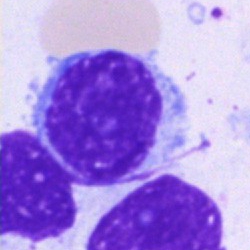
Cell type: lymphocyte.